Bone marrow smear — 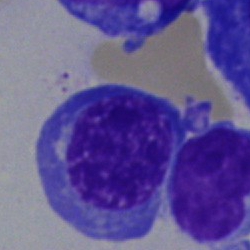Nucleated red cell.